Bone marrow aspirate smear — 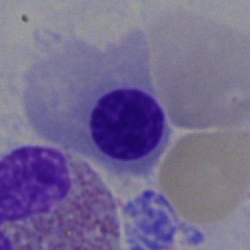Morphological class = normoblast.